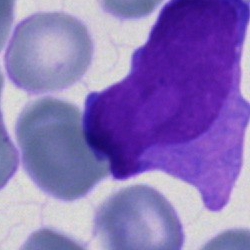

Morphological class = blast cell.